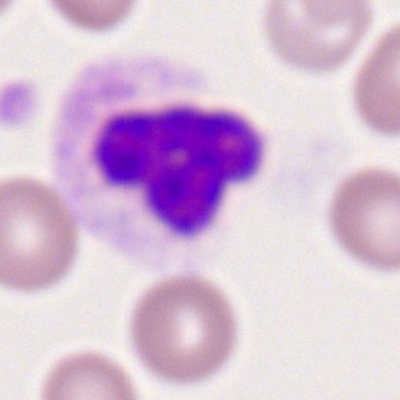
Cell at the center identified as a segmented neutrophil.